Bone marrow aspirate smear; 250×250 px; May-Grünwald-Giemsa stain:
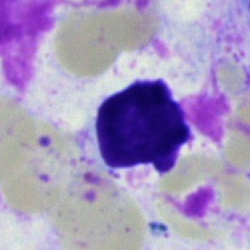
An artefact.